Bone marrow aspirate smear:
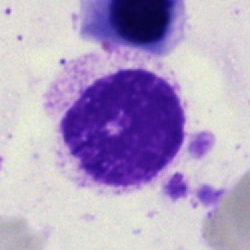
Morphological class = artifact.